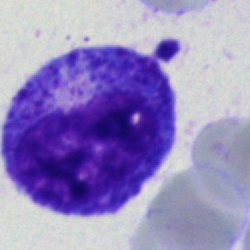{"cell_type": "progranulocyte", "lineage": "myeloid"}